Bone marrow smear. 250×250.
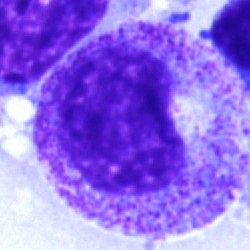Impression — metamyelocyte.